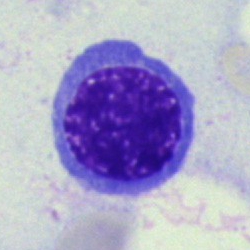The classification is nucleated red cell.